250 by 250 pixels. Bone marrow smear. May-Grünwald-Giemsa stain:
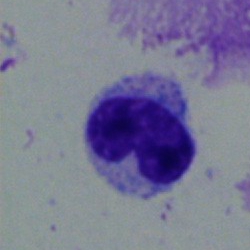Specimen: bone marrow smear.
Morphological class: band-form neutrophil.
Lineage: myeloid.